Peripheral blood smear — 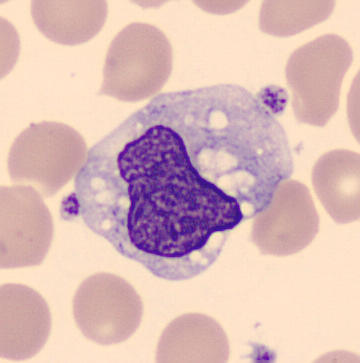Q: What type of cell is this?
A: This is a monocyte.